Bone marrow aspirate smear: 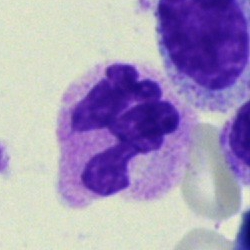
This is a segmented neutrophil.